Bone marrow smear.
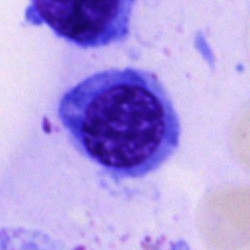 This is a nucleated red blood cell.